Peripheral blood smear · 100× objective, oil immersion: 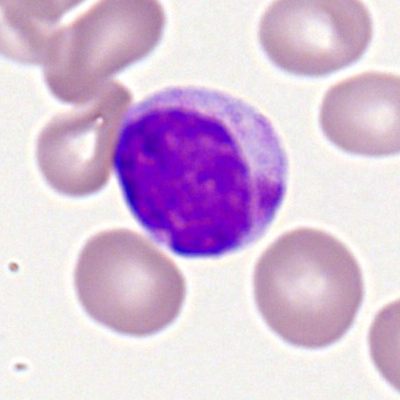Morphology — typical lymphocyte.